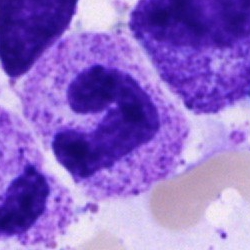
The morphological class is stab cell.